Bone marrow smear:
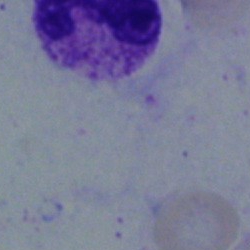
Unidentifiable cell.